Bone marrow smear — 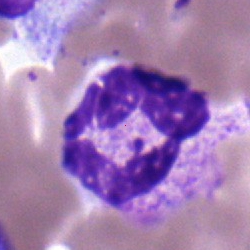{"cell_type": "polymorphonuclear neutrophil"}